Bone marrow aspirate smear.
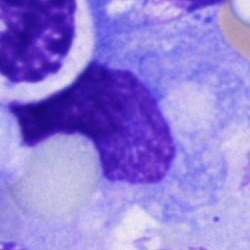Morphological class — unidentifiable cell.